Bone marrow aspirate smear:
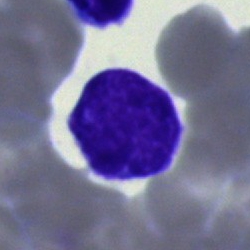
Specimen: bone marrow smear.
Classification: lymphocyte.
Lineage: lymphoid.